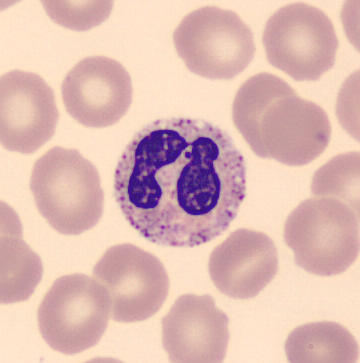
Morphology → neutrophil (segmented).